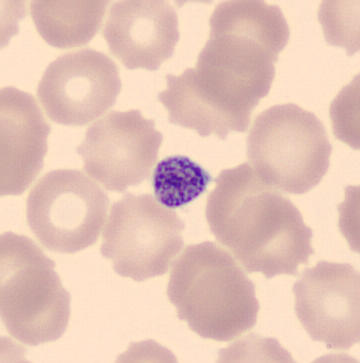 The cell type is platelet (thrombocyte).